Bone marrow smear; cropped around one cell:
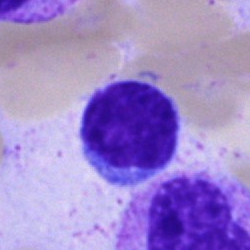 The cell type is lymphocyte.